Bone marrow smear
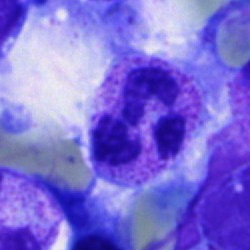

Specimen: bone marrow aspirate smear.
Cell: segmented neutrophil.